Bone marrow aspirate smear.
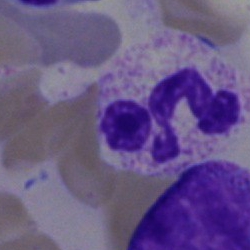Showing a neutrophil (segmented).